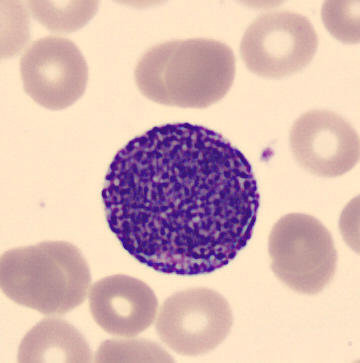 Peripheral blood film.
A progranulocyte.